Pappenheim-stained · bone marrow aspirate smear
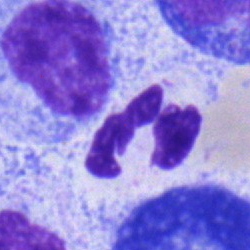
Cell type: neutrophil (segmented).